Bone marrow smear — 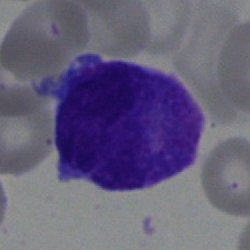

The cell shown is a blast.